Bone marrow aspirate smear
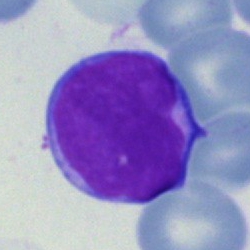
Cell = lymphocyte.